Brightfield, 40× oil-immersion objective. Bone marrow smear: 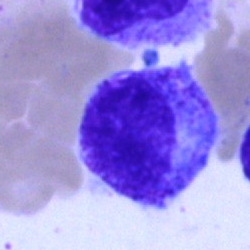Cell at the center identified as a progranulocyte.